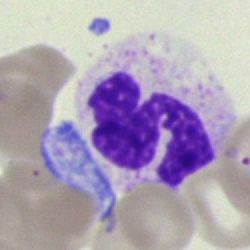

Q: What type of cell is this?
A: Neutrophil (segmented).